Bone marrow aspirate smear.
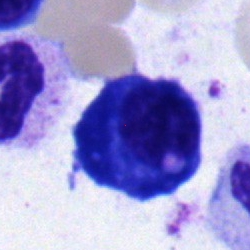Showing a plasmacyte.